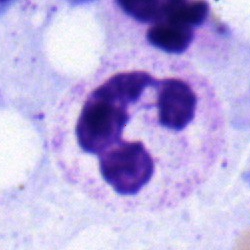Cell type — segmented neutrophil.